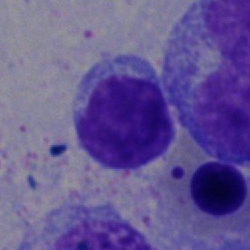 Morphological class: lymphocyte.